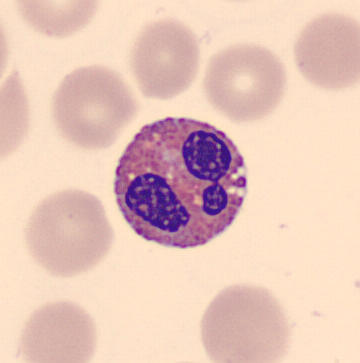Cell at the center identified as an eosinophilic granulocyte.
Preparation: Peripheral blood smear · 360 by 363 pixels.